Bone marrow smear — 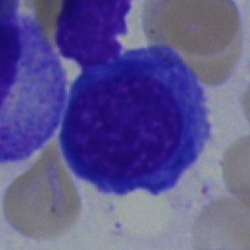
Impression — normoblast.